Bone marrow smear:
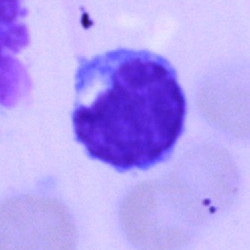The morphological class is lymphocyte.